MGG-stained; bone marrow aspirate smear; 250×250
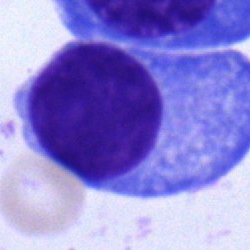 Cell = plasmacyte.